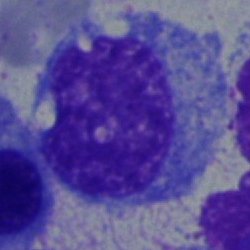Q: What is the morphological classification of this cell?
A: This is a promyelocyte.